Bone marrow aspirate smear
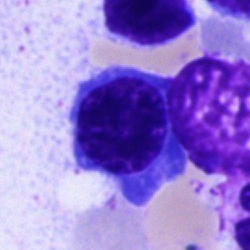The cell shown is an erythroblast.